Bone marrow smear
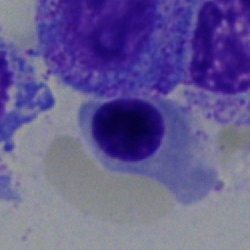Morphological class = normoblast.